Bone marrow aspirate smear · brightfield, 40× oil-immersion objective.
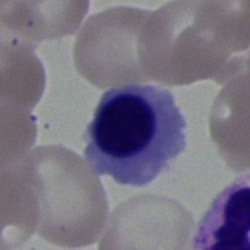

Erythroblast.